Bone marrow smear: 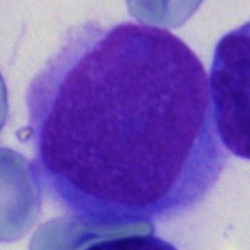

The cell shown is a blast.